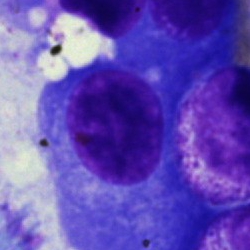 Morphological class = plasmacyte.